Bone marrow smear. Pappenheim-stained:
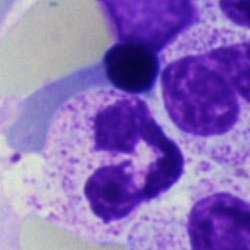Cell type — polymorphonuclear neutrophil.